Bone marrow smear — 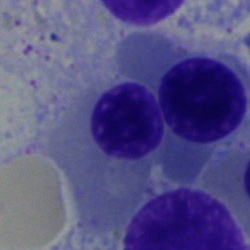
Normoblast.